Bone marrow smear:
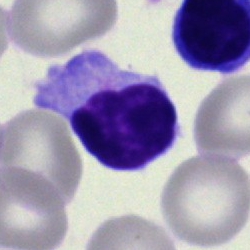
Showing a lymphocyte.